Bone marrow aspirate smear — 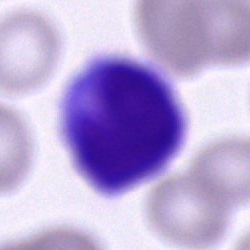
Morphological class = unidentifiable cell.